Bone marrow aspirate smear: 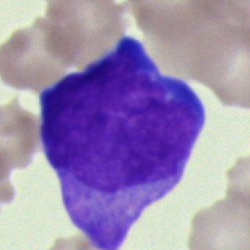 Morphology consistent with a blast cell.